Single-cell crop. Bone marrow smear. 250×250:
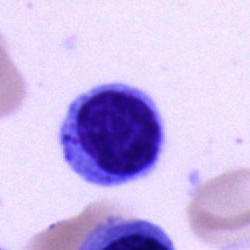Specimen: bone marrow smear.
Cell: lymphocyte.